Bone marrow aspirate smear.
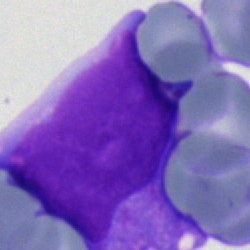

Morphology — blast cell.